Bone marrow aspirate smear — 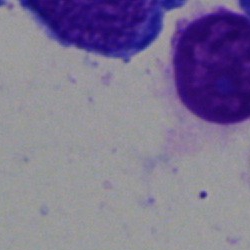

Morphology — artifact.